Bone marrow smear: 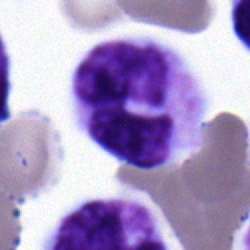{"cell_type": "segmented neutrophil"}